250×250; bone marrow aspirate smear: 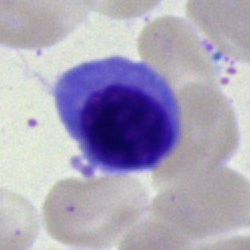Cell at the center identified as an erythroblast.